Bone marrow smear. Image size 250×250:
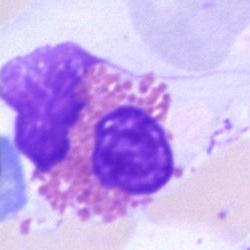Cell = eosinophilic granulocyte.